Bone marrow aspirate smear: 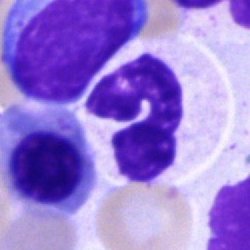
Cell at the center identified as a neutrophil (segmented).